Bone marrow smear
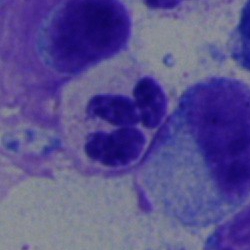
Morphology → neutrophil (segmented).